Brightfield, 40× oil-immersion objective. Bone marrow smear:
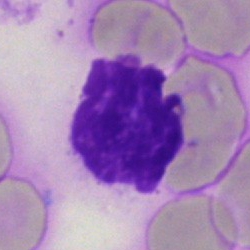 Q: What is shown here?
A: This is an artefact.